40× objective, oil immersion · field centered on one cell · bone marrow aspirate smear: 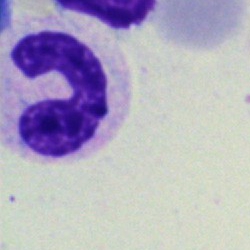
Classification = band neutrophil.